Bone marrow smear; 40× objective, oil immersion:
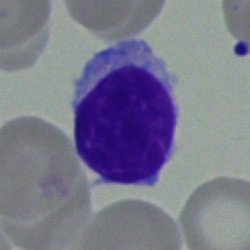 The classification is lymphocyte.